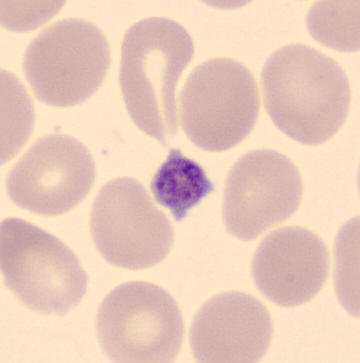 May Grünwald-Giemsa stain · peripheral blood smear · imaged on a CellaVision DM96 analyser.
This is a thrombocyte.